Peripheral blood smear:
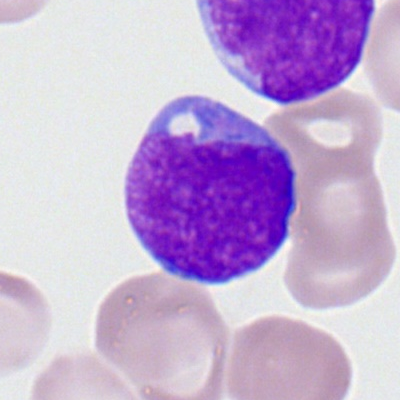The classification is myeloid blast.